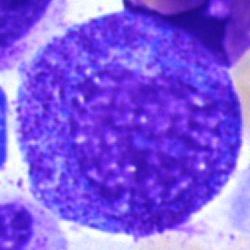 Morphology consistent with a progranulocyte.